Peripheral blood smear.
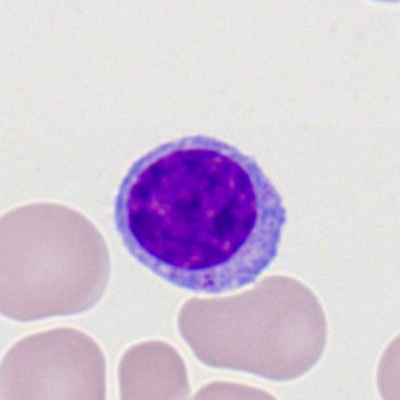 Impression → lymphocyte.